Peripheral blood film; Romanowsky-type stain — 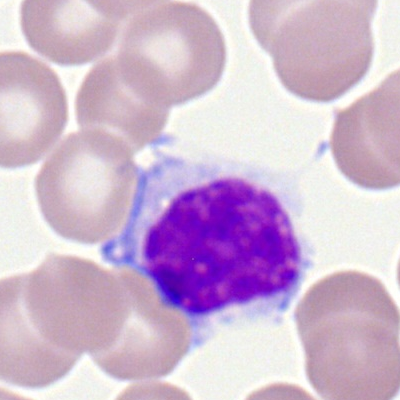 Cell at the center identified as a typical lymphocyte.